Peripheral blood smear:
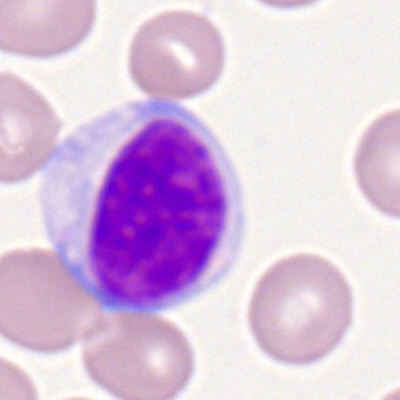Cell — typical lymphocyte.